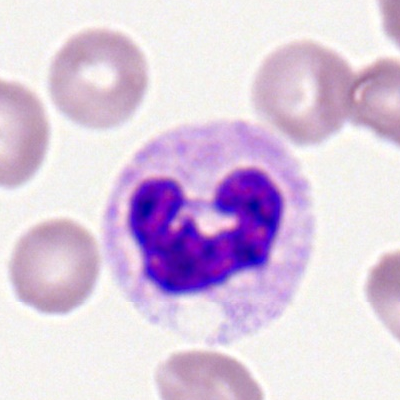 Q: Identify the cell.
A: Segmented neutrophil.